Bone marrow smear — 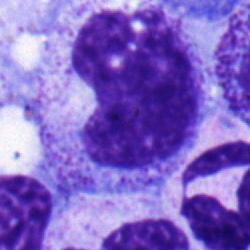

This is a metamyelocyte.